Bone marrow smear — 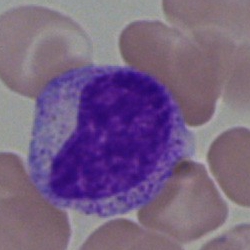 The classification is metamyelocyte.